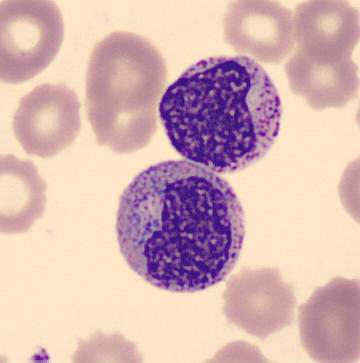
Morphology consistent with a metamyelocyte.
Peripheral blood film.